Bone marrow aspirate smear
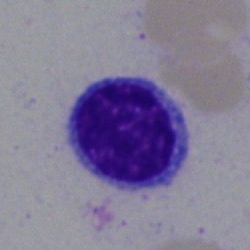
Cell at the center identified as a lymphocyte.